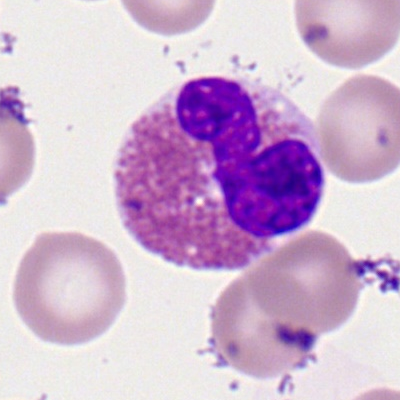

Morphology consistent with an eosinophil.